Bone marrow aspirate smear:
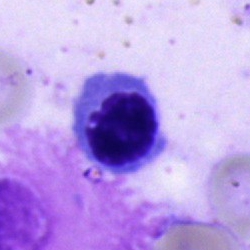 Specimen: bone marrow smear.
Cell type: nucleated red cell.
Lineage: erythroid.